Bone marrow aspirate smear · 250 by 250 pixels · single-cell crop.
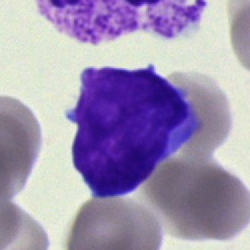

Q: What is the morphological classification of this cell?
A: This is a blast.